Cell of interest centered in the field · bone marrow smear · May-Grünwald-Giemsa stain — 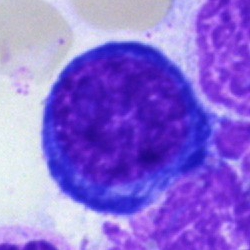A nucleated red cell.